Bone marrow smear.
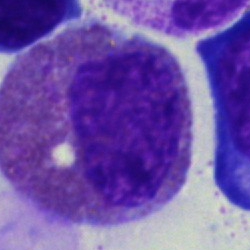

This is an eosinophil.